Bone marrow aspirate smear. 250×250 px:
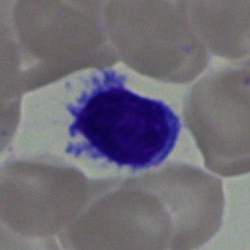 Q: What is the morphological classification of this cell?
A: It is a lymphocyte.